Bone marrow aspirate smear
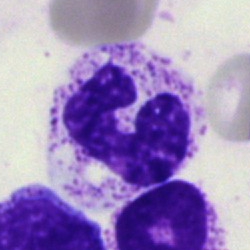
{"cell_type": "band-form neutrophil", "lineage": "myeloid"}